Field centered on one cell · peripheral blood film: 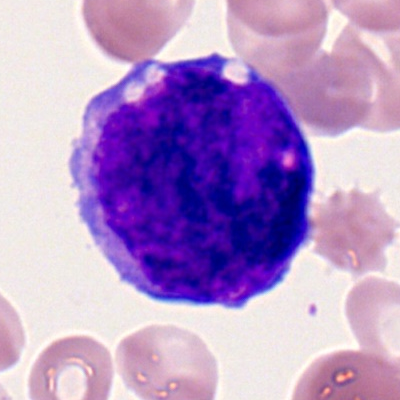 Cell type: myeloblast.